Brightfield, 40× oil-immersion objective · bone marrow smear: 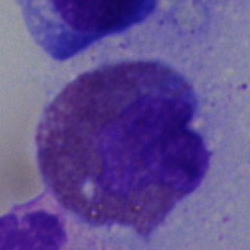Eosinophilic granulocyte.